Bone marrow aspirate smear · May-Grünwald-Giemsa/Pappenheim stain — 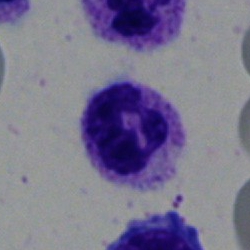 Classification — polymorphonuclear neutrophil.